Bone marrow aspirate smear — 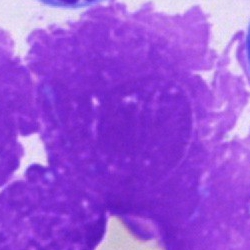Cell type: artefact.